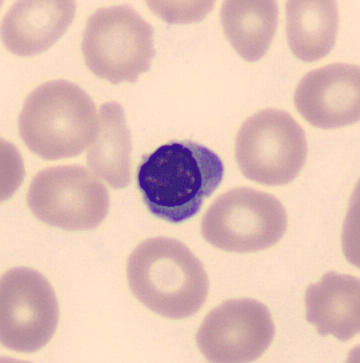 Showing a nucleated red cell.